May-Grünwald-Giemsa stain · bone marrow smear — 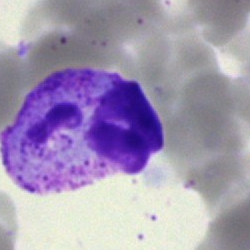 An artifact.